40× oil immersion · bone marrow aspirate smear: 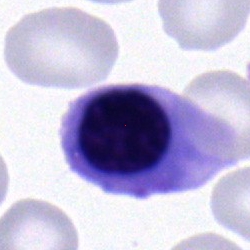 The cell shown is a normoblast.